Bone marrow aspirate smear. Single-cell crop
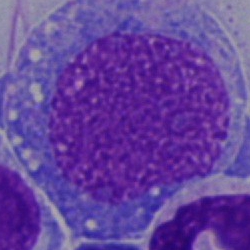 Q: Which cell type is shown here?
A: Blast cell.